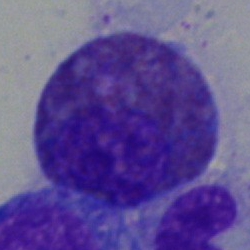 Specimen: bone marrow smear.
Cell type: eosinophil.